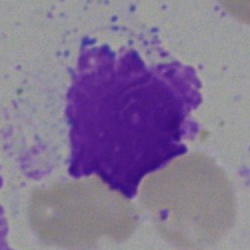

Morphology consistent with an artefact.